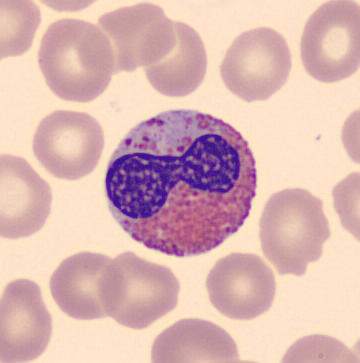 Identified as an eosinophilic granulocyte.